250×250 px. Bone marrow smear.
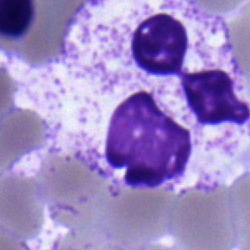
Polymorphonuclear neutrophil.